Bone marrow smear. Image size 250×250
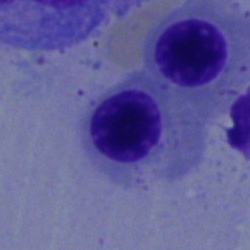
Morphological class — normoblast.